Cropped around one cell; bone marrow aspirate smear; 40× oil immersion
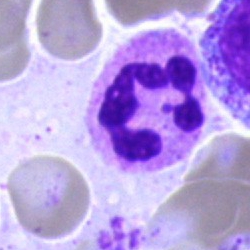Classification = neutrophil (segmented).